Bone marrow aspirate smear · 40× objective, oil immersion · Pappenheim-stained
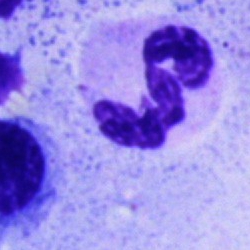
{"cell_type": "segmented neutrophil", "lineage": "myeloid"}